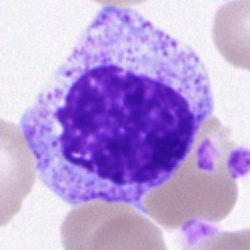
Q: Which cell type is shown here?
A: This is a myelocyte.